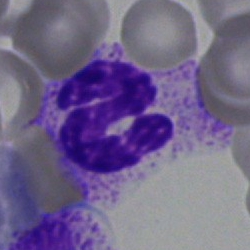
Bone marrow smear showing a segmented neutrophil.